Bone marrow smear: 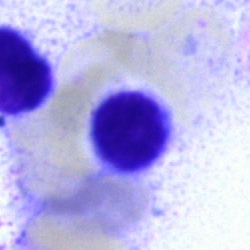Cell at the center identified as a lymphocyte.